Bone marrow aspirate smear
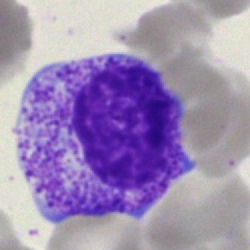
Morphology consistent with a myelocyte.